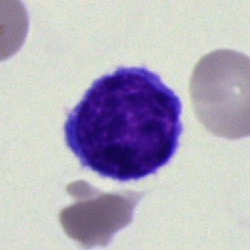 Morphological class = lymphocyte.